Bone marrow aspirate smear; cell of interest centered in the field.
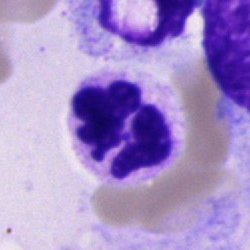

Morphological class = neutrophil (segmented).